May-Grünwald-Giemsa stain; bone marrow aspirate smear: 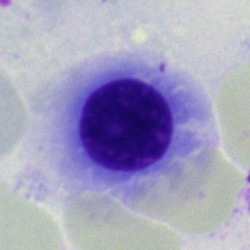 The cell type is nucleated red cell.